Bone marrow smear; 250×250 px:
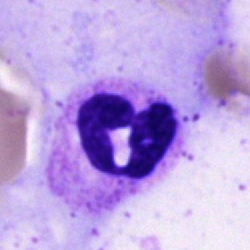

Segmented neutrophil.